Field centered on one cell · bone marrow aspirate smear.
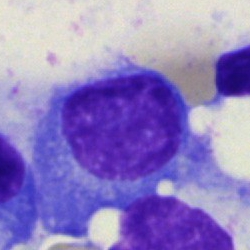

Q: What is shown here?
A: It is a plasma cell.